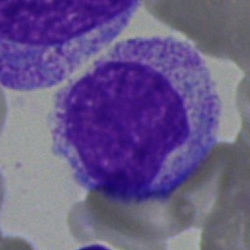Bone marrow smear showing a myelocyte.